Bone marrow aspirate smear
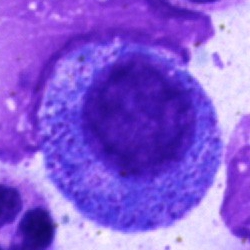
The cell shown is a promyelocyte.